Bone marrow smear.
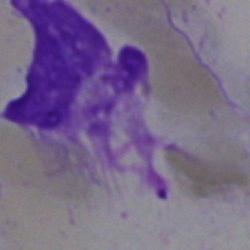
Cell at the center identified as an artifact.